Bone marrow smear; 40× objective, oil immersion:
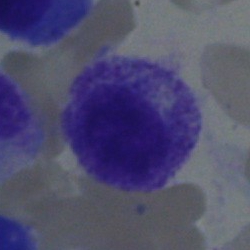The cell type is myelocyte.